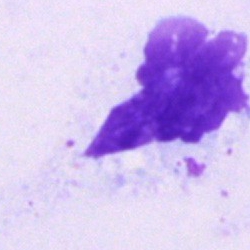Morphology — artefact.